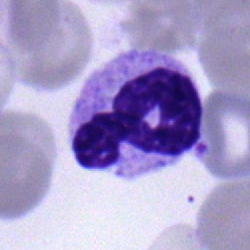

Cell at the center identified as a polymorphonuclear neutrophil.